40× oil immersion · bone marrow smear.
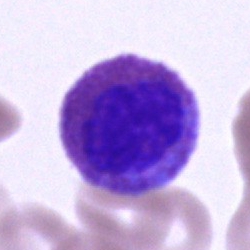{"cell_type": "eosinophilic granulocyte"}